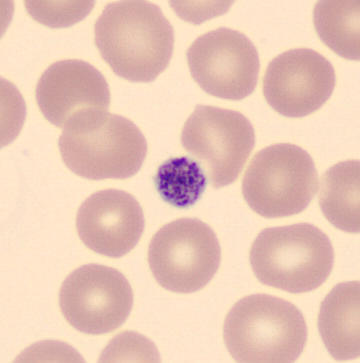
Specimen: peripheral blood smear.
Cell type: platelet.